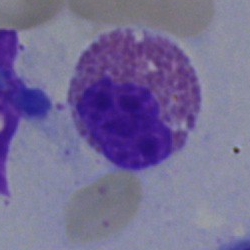

An eosinophil.